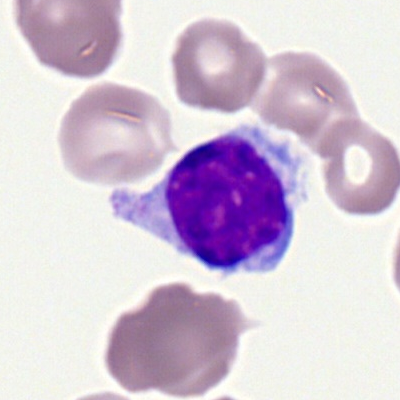The classification is lymphocyte.